Bone marrow smear.
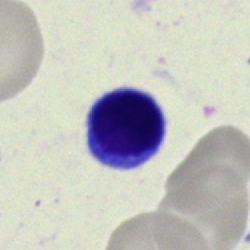 Impression — lymphocyte.